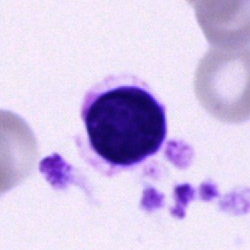Q: What is shown here?
A: An artefact.